Bone marrow aspirate smear
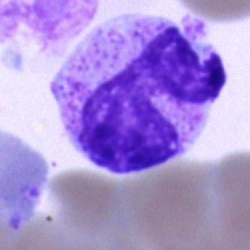
Morphology → band neutrophil.